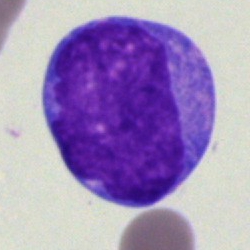
Cell: blast.